Pappenheim-stained. Bone marrow smear.
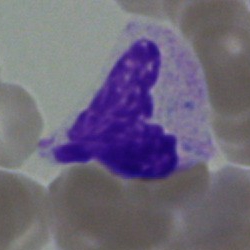 Q: Which cell type is shown here?
A: It is a neutrophil (segmented).